Peripheral blood smear · Romanowsky stain — 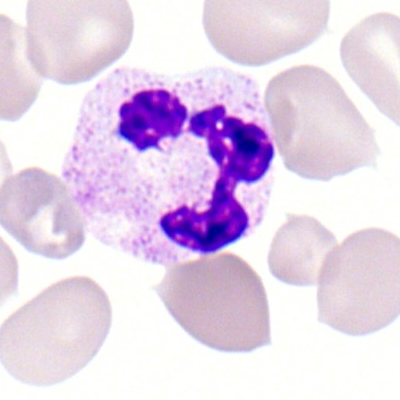
This is a neutrophil (segmented).